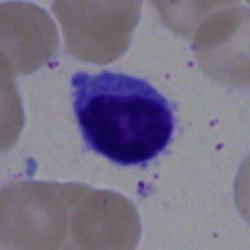 Classification: lymphocyte.